400×400; peripheral blood smear — 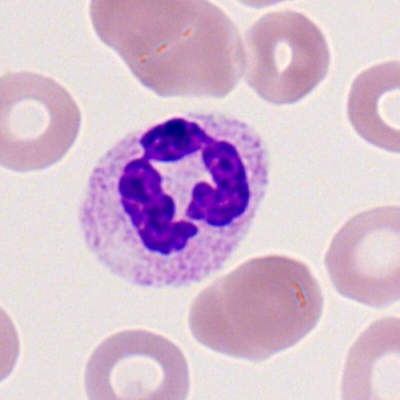 Q: What cell is this?
A: Polymorphonuclear neutrophil.